Bone marrow smear
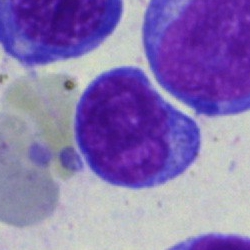
Impression → lymphocyte.